Cell of interest centered in the field; bone marrow aspirate smear:
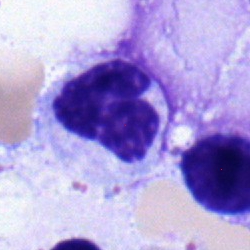

Q: What cell is this?
A: This is a band-form neutrophil.